May-Grünwald-Giemsa/Pappenheim stain · bone marrow aspirate smear: 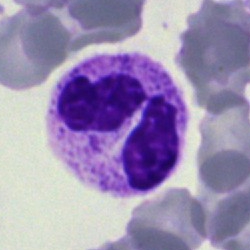

Q: What cell is this?
A: Segmented neutrophil.